Field centered on one cell. Bone marrow smear. 40× oil immersion — 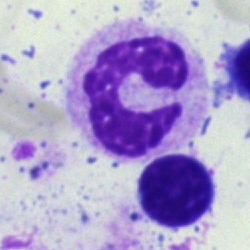

Q: What is the morphological classification of this cell?
A: It is a stab cell.